Bone marrow aspirate smear.
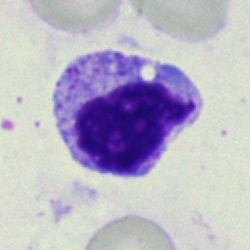

Morphology consistent with an artifact.